40× objective, oil immersion · bone marrow aspirate smear:
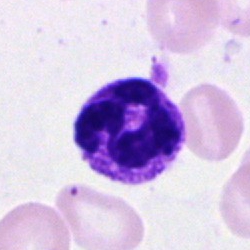
Impression → polymorphonuclear neutrophil.